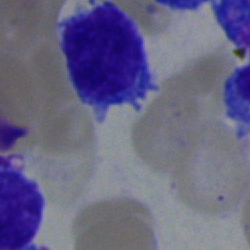 Specimen: bone marrow smear.
Cell type: lymphocyte.